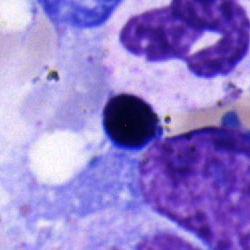
Morphology — erythroblast.